Bone marrow smear · 250×250 px
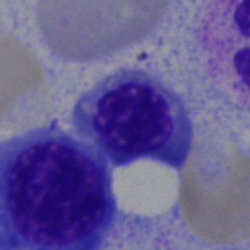 Morphology → nucleated red cell.